Bone marrow smear · cell of interest centered in the field · 250×250: 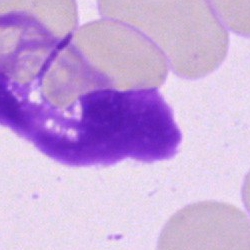 An artefact.